Bone marrow aspirate smear — 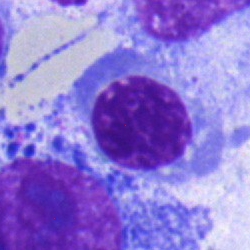

Impression → nucleated red cell.